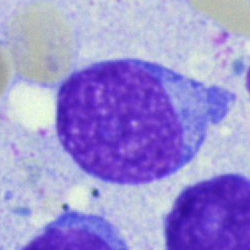
A blast cell.